Cell of interest centered in the field. Pappenheim-stained. Bone marrow aspirate smear.
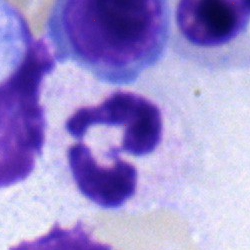

This is a neutrophil (segmented).